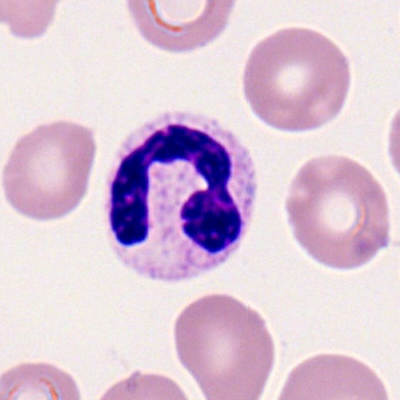A segmented neutrophil.